Bone marrow aspirate smear — 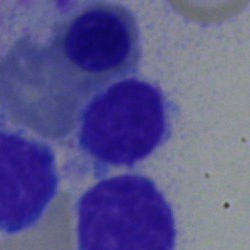

The cell type is lymphocyte.